Bone marrow smear · Pappenheim-stained · single-cell crop:
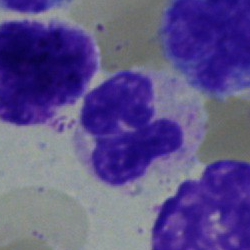
Cell type = polymorphonuclear neutrophil.